May-Grünwald-Giemsa/Pappenheim stain. 40× objective, oil immersion. Bone marrow aspirate smear
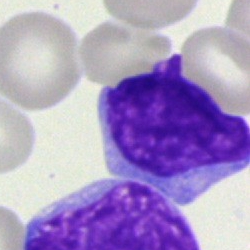{"cell_type": "blast"}